100× oil immersion, 14.14 px/µm · peripheral blood smear:
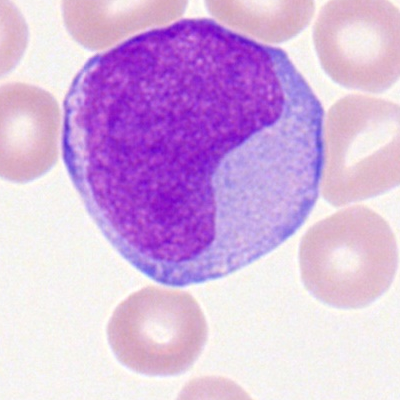

Q: What cell is this?
A: Myeloid blast.